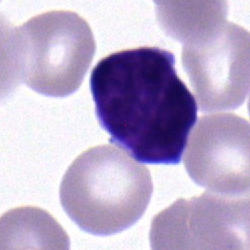 Cell = lymphocyte.